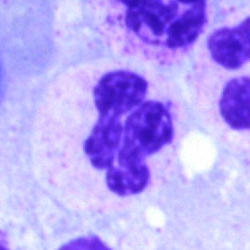Cell type — neutrophil (segmented).